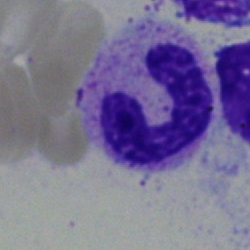
Q: Which cell type is shown here?
A: It is a stab cell.